Bone marrow smear:
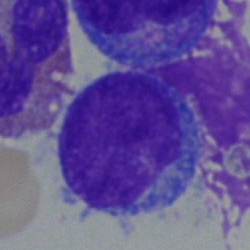

A blast.